Bone marrow aspirate smear — 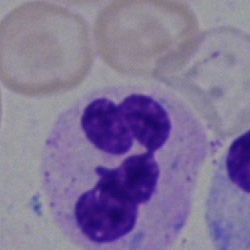
Specimen: bone marrow smear.
Classification: neutrophil (segmented).